Bone marrow smear: 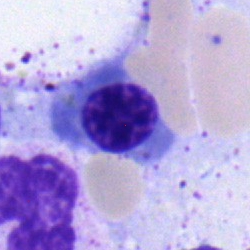
{"cell_type": "nucleated red cell", "lineage": "erythroid"}